250×250 px; Pappenheim-stained; bone marrow aspirate smear:
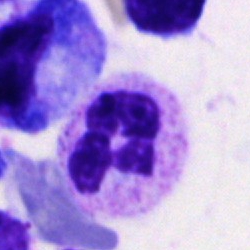 {"cell_type": "segmented neutrophil"}